Bone marrow aspirate smear; image size 250×250; brightfield, 40× oil-immersion objective.
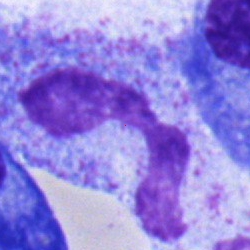
Cell at the center identified as a band neutrophil.